Bone marrow aspirate smear:
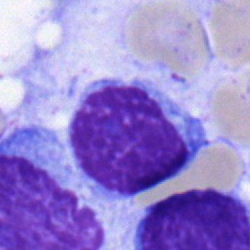 This is a lymphocyte.